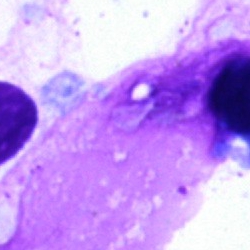Morphology — artifact.